Bone marrow smear: 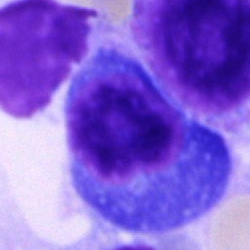 Classification = plasmacyte.